Bone marrow aspirate smear — 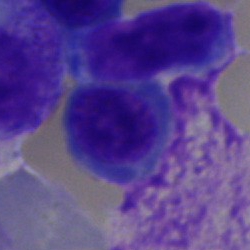The cell shown is a lymphocyte.